Cropped around one cell; bone marrow aspirate smear.
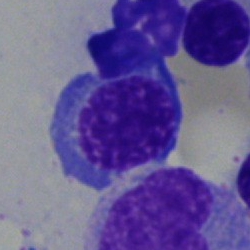
Cell type — normoblast.